Field centered on one cell. Image size 250×250. Bone marrow aspirate smear — 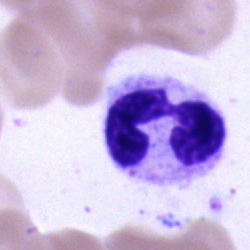A polymorphonuclear neutrophil.